Bone marrow aspirate smear — 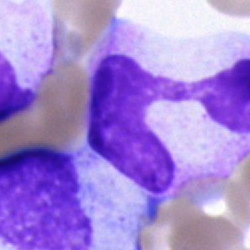
Morphological class: unidentifiable cell.